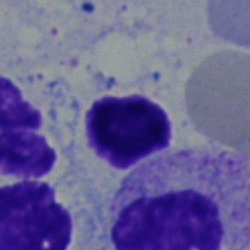Morphological class = myelocyte.